Brightfield, 40× oil-immersion objective. Bone marrow smear. 250 by 250 pixels — 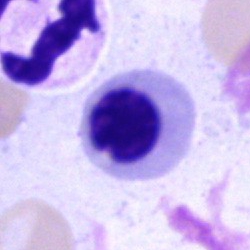Cell — nucleated red cell.